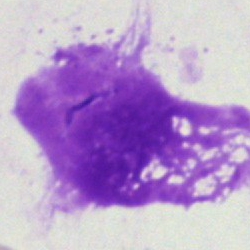

The cell is artefact.